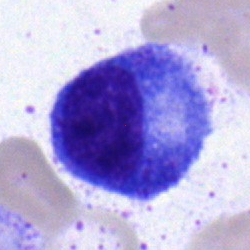

Cell = promyelocyte.